Bone marrow aspirate smear; 250×250:
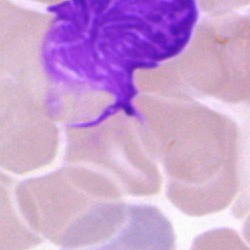
Artefact.